Cropped around one cell · Pappenheim-stained · bone marrow aspirate smear — 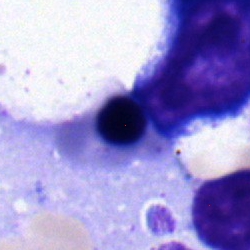Cell type — erythroblast.